Field centered on one cell. Bone marrow aspirate smear — 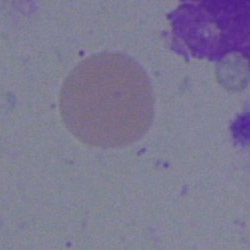

An artifact.